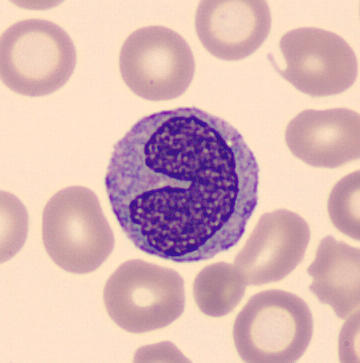
Specimen: peripheral blood film.
Cell type: monocyte.